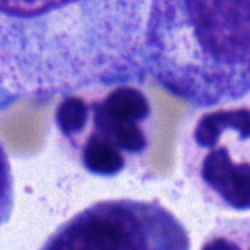

Q: What is shown here?
A: It is a neutrophil (segmented).